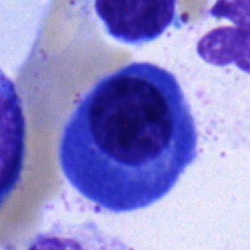

Morphology — plasmacyte.